40× oil immersion · bone marrow smear — 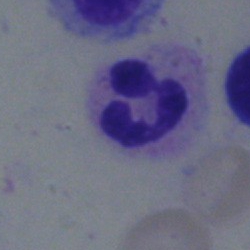

Specimen: bone marrow aspirate smear.
Classification: polymorphonuclear neutrophil.
Lineage: myeloid.